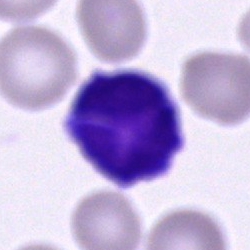
Q: What type of cell is this?
A: Lymphocyte.